Bone marrow aspirate smear — 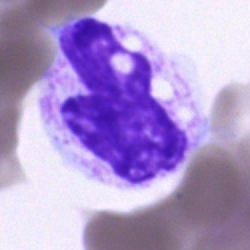
This is a segmented neutrophil.